Bone marrow aspirate smear · brightfield microscopy, 40× oil immersion.
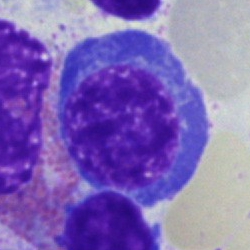Q: What is shown here?
A: A nucleated red cell.